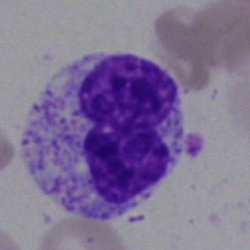
{"cell_type": "metamyelocyte"}